Bone marrow smear · brightfield, 40× oil-immersion objective:
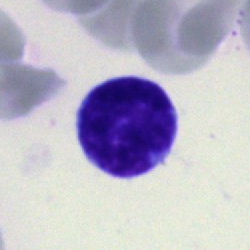
Morphological class: lymphocyte.